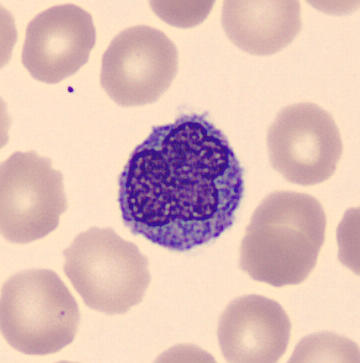

The cell type is monocyte.